250×250. Bone marrow aspirate smear
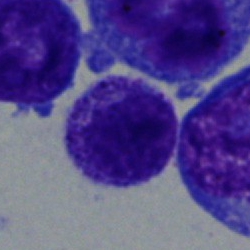 The cell is myelocyte.